Cropped around one cell; bone marrow smear: 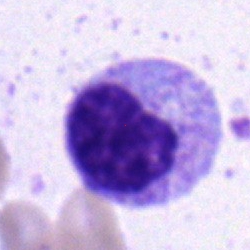
Morphology — myelocyte.